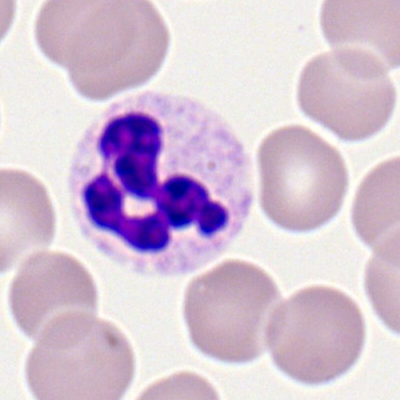 {"cell_type": "segmented neutrophil"}